Bone marrow aspirate smear — 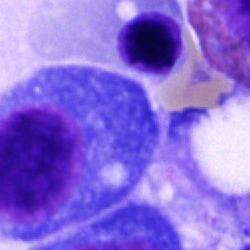
Morphological class — plasma cell.